May-Grünwald-Giemsa/Pappenheim stain; cell of interest centered in the field; bone marrow aspirate smear:
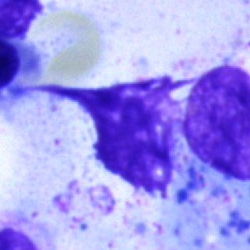 Morphology consistent with an artefact.